Bone marrow smear: 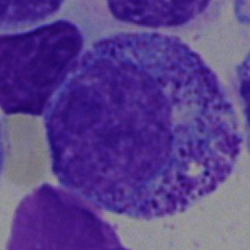Q: Which cell type is shown here?
A: Promyelocyte.